Bone marrow aspirate smear — 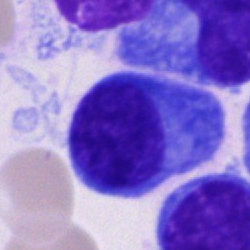Q: Identify the cell.
A: It is a plasma cell.